Single-cell crop. May-Grünwald-Giemsa stain. Bone marrow smear.
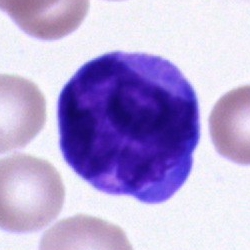

Q: Identify the cell.
A: It is an unidentifiable cell.